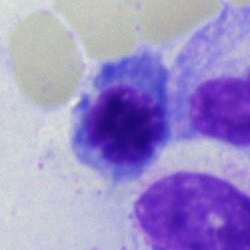Nucleated red cell.